Bone marrow aspirate smear. Brightfield, 40× oil-immersion objective. Pappenheim-stained: 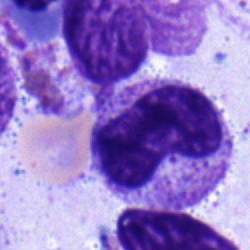
Metamyelocyte.